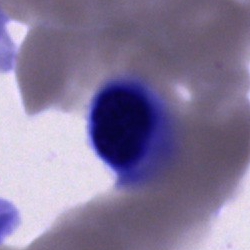 Cell type: unidentifiable cell.